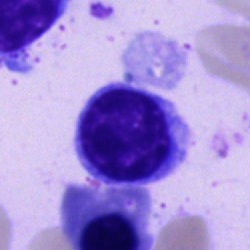Morphology → plasmacyte.